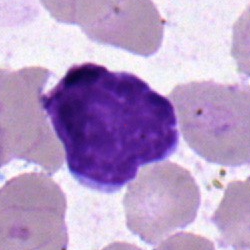 Impression → lymphocyte.